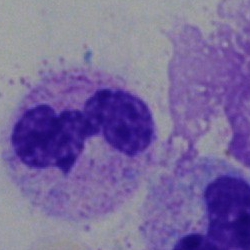The morphological class is polymorphonuclear neutrophil.